Bone marrow smear · 40× objective, oil immersion · 250×250
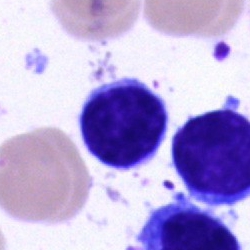

Impression → lymphocyte.